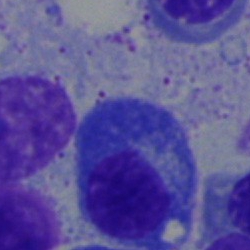Q: What is the morphological classification of this cell?
A: A plasma cell.